MGG-stained; bone marrow aspirate smear.
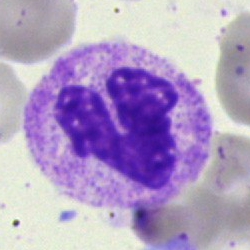Morphology — band neutrophil.